Bone marrow smear.
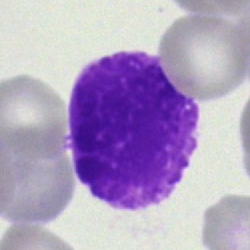Classification — artefact.